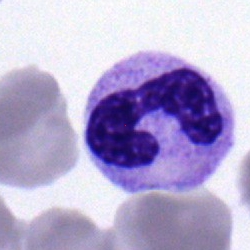 Showing a band-form neutrophil.